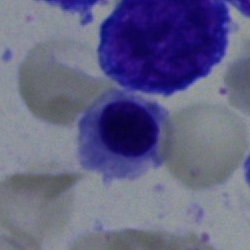
Bone marrow aspirate smear, cell at the center — normoblast.